Bone marrow smear — 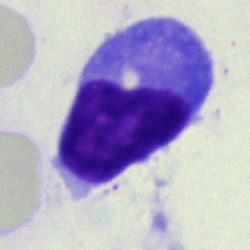

Impression — lymphocyte.